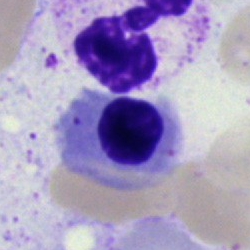 Impression — erythroblast.